Bone marrow aspirate smear. Field centered on one cell:
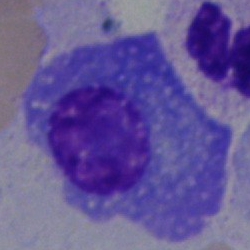 Morphology — plasmacyte.